Romanowsky-stained · peripheral blood smear: 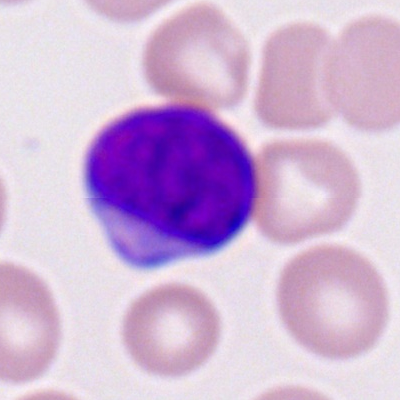

Classification = myeloid blast.